Field centered on one cell. 250×250. Bone marrow smear
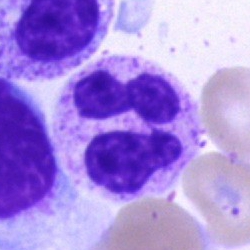
Cell at the center identified as a polymorphonuclear neutrophil.